Brightfield microscopy, 40× oil immersion; bone marrow smear
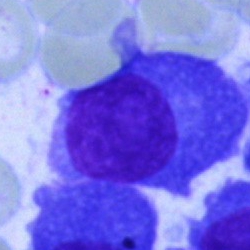
This is a plasma cell.